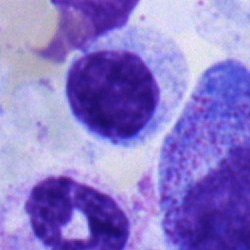Cell type: lymphocyte.